Bone marrow aspirate smear:
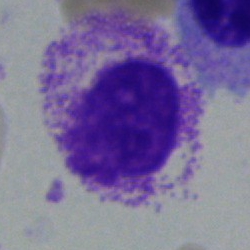
Q: What is the morphological classification of this cell?
A: A myelocyte.